250 by 250 pixels; bone marrow smear — 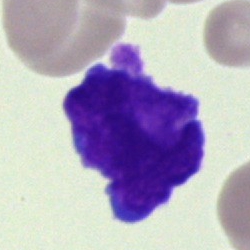 Specimen: bone marrow aspirate smear.
Classification: unidentifiable cell.